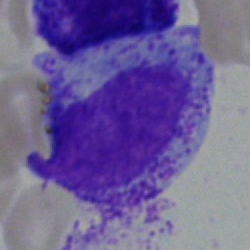

Cell: myelocyte.